Bone marrow smear — 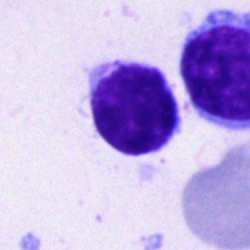
Showing a lymphocyte.